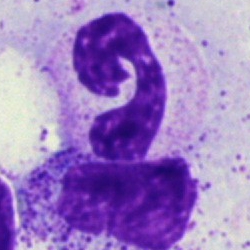

Q: What is the morphological classification of this cell?
A: This is a segmented neutrophil.